Bone marrow aspirate smear
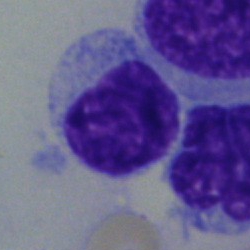A hairy cell.